250 by 250 pixels. Bone marrow smear — 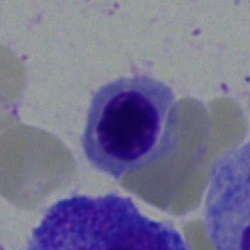 Morphological class = nucleated red cell.